Bone marrow aspirate smear: 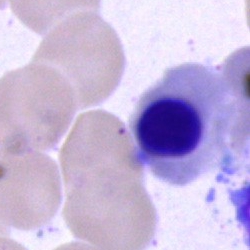Q: What cell is this?
A: This is an erythroblast.